Bone marrow aspirate smear:
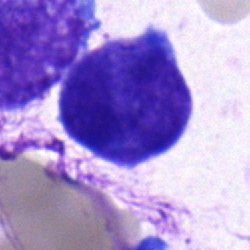
Specimen: bone marrow smear.
Cell type: blast.